250 by 250 pixels. Bone marrow smear — 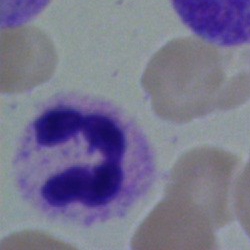Showing a neutrophil (segmented).